Bone marrow smear. Field centered on one cell:
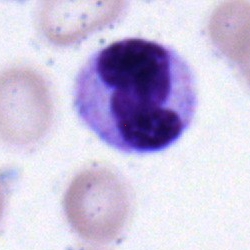 Q: Which cell type is shown here?
A: It is a band-form neutrophil.